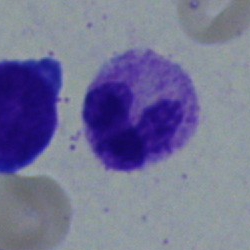

Impression → stab cell.